Cropped around one cell · bone marrow aspirate smear:
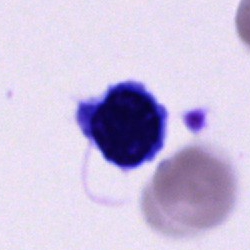 Morphology → unidentifiable cell.